Bone marrow smear; 250 by 250 pixels; 40× objective, oil immersion
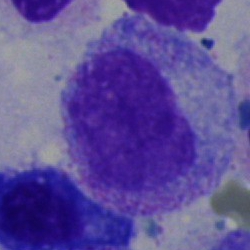Morphological class = metamyelocyte.